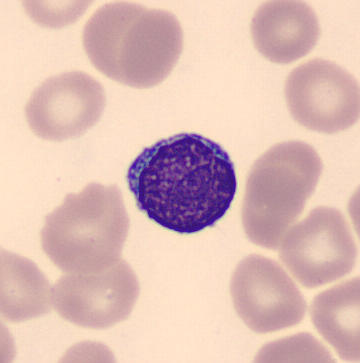 Specimen: peripheral blood film.
Classification: lymphocyte.
Lineage: lymphoid.

360×363 px · MGG stain.